Peripheral blood film:
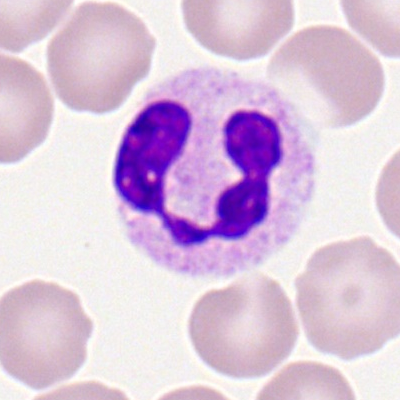 Q: What is shown here?
A: Polymorphonuclear neutrophil.